Bone marrow smear · brightfield, 40× oil-immersion objective · May-Grünwald-Giemsa stain:
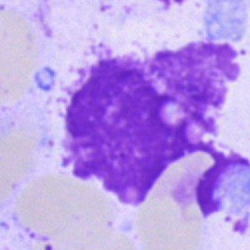 Showing an artifact.